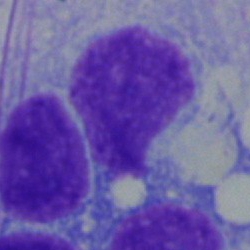 The cell shown is a lymphocyte.